250×250 px · bone marrow smear
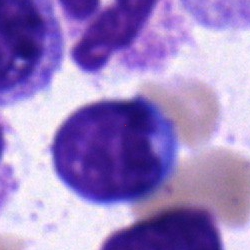
Q: Which cell type is shown here?
A: It is a lymphocyte.